Bone marrow smear
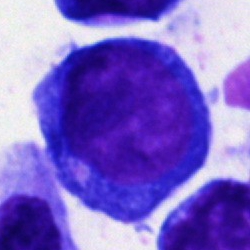
Q: What cell is this?
A: This is a pronormoblast.